Bone marrow aspirate smear — 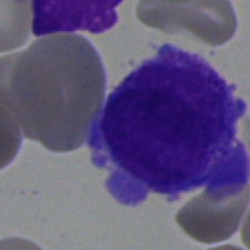

Specimen: bone marrow aspirate smear.
Classification: progranulocyte.